Peripheral blood film · 400×400: 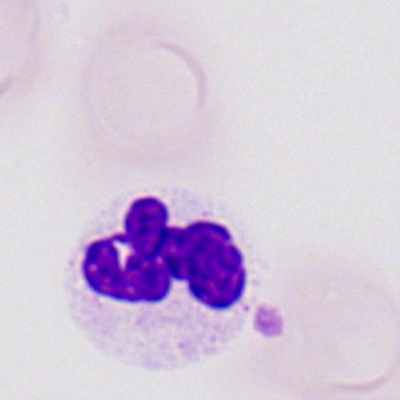
Impression — polymorphonuclear neutrophil.